Bone marrow aspirate smear:
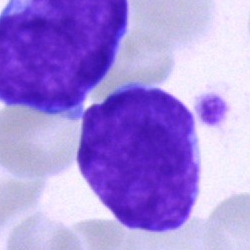Q: What is the morphological classification of this cell?
A: A blast.